Peripheral blood smear — 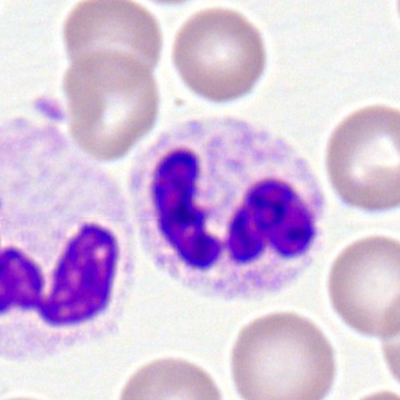Morphology consistent with a neutrophil (segmented).